Bone marrow aspirate smear — 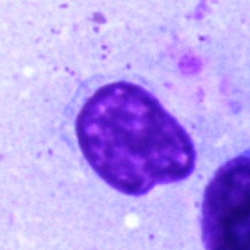
Cell type = artefact.